Bone marrow smear.
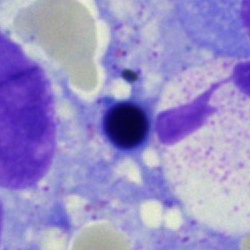 Cell — artefact.